Image size 250×250. May-Grünwald-Giemsa/Pappenheim stain. Bone marrow smear.
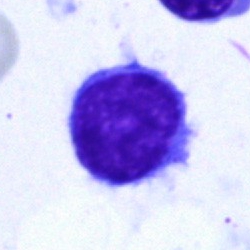This is a lymphocyte.